Bone marrow smear; MGG-stained.
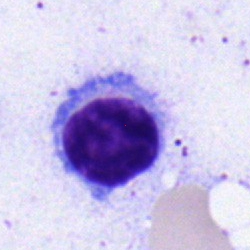

Impression — lymphocyte.